Romanowsky-stained. 100× objective, oil immersion. Peripheral blood film — 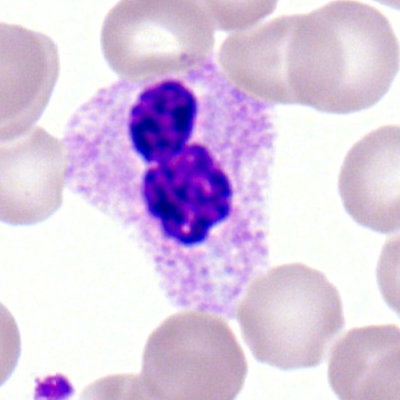

Cell at the center identified as a segmented neutrophil.